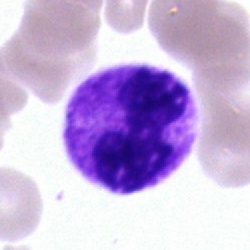Showing a polymorphonuclear neutrophil.